May-Grünwald-Giemsa/Pappenheim stain · brightfield microscopy, 40× oil immersion · bone marrow smear
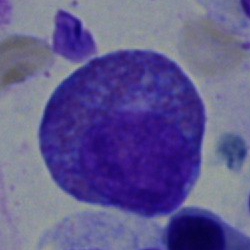

Cell type: eosinophil.